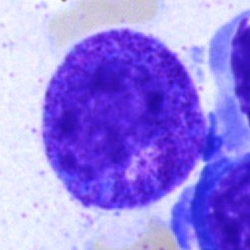

Q: What cell is this?
A: Promyelocyte.